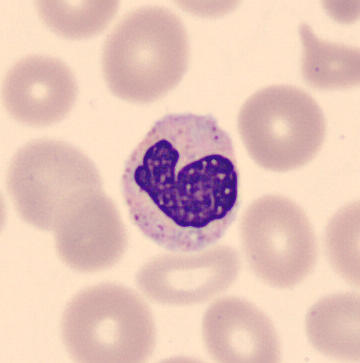

Morphology → stab cell.
Peripheral blood smear.